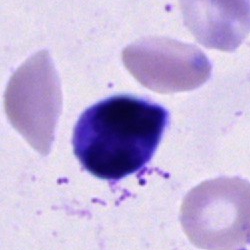
Morphological class — unidentifiable cell.